Image size 250×250. Bone marrow aspirate smear
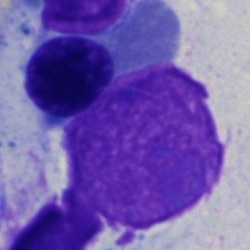
Specimen: bone marrow smear.
Morphological class: artifact.